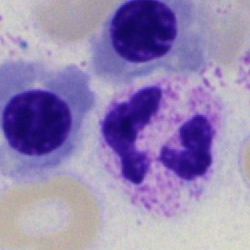 This is a neutrophil (segmented).